Romanowsky stain. Peripheral blood film: 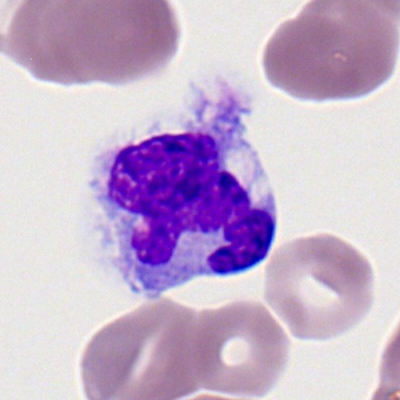 {"cell_type": "monocyte"}